Bone marrow aspirate smear; image size 250×250; single-cell crop.
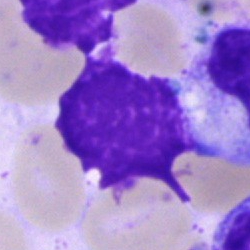
Showing an artefact.